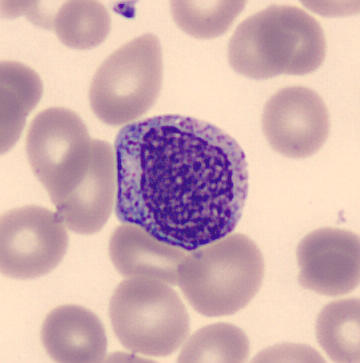 Preparation: Peripheral blood film.

Q: What cell is this?
A: It is a myelocyte.